Bone marrow aspirate smear · 40× objective, oil immersion.
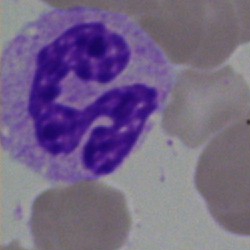

Morphology consistent with a neutrophil (segmented).